Bone marrow aspirate smear; 40× objective, oil immersion; May-Grünwald-Giemsa/Pappenheim stain:
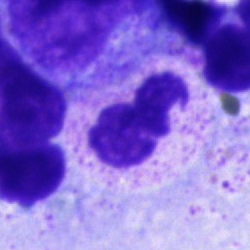

Cell at the center identified as a neutrophil (segmented).